Bone marrow aspirate smear: 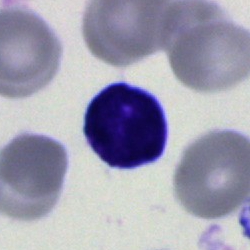
Specimen: bone marrow smear.
Morphological class: blast cell.